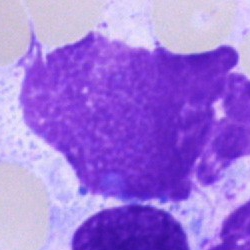 Impression — artefact.